MGG-stained. Bone marrow smear
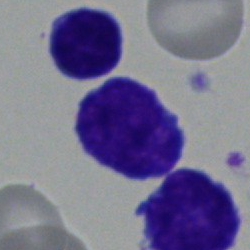

The cell shown is a lymphocyte.